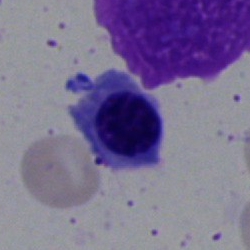

The classification is nucleated red cell.